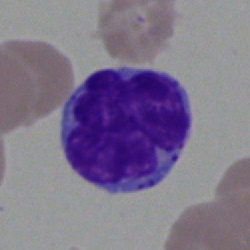
Morphology → lymphocyte.